Bone marrow aspirate smear
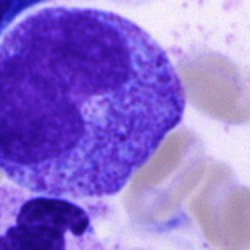Showing a progranulocyte.